Bone marrow smear:
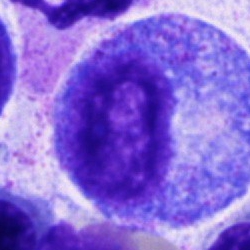 Progranulocyte.